40× oil immersion; cropped around one cell; bone marrow smear:
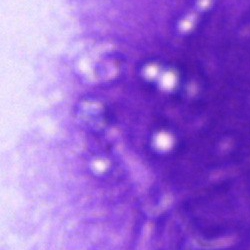 Cell at the center identified as an artifact.